250 by 250 pixels; bone marrow smear; brightfield microscopy, 40× oil immersion:
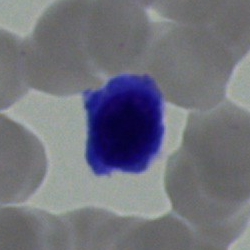

Morphology consistent with a lymphocyte.